Bone marrow aspirate smear — 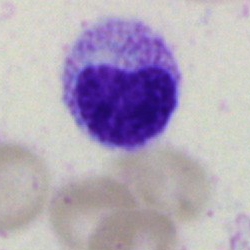

Cell at the center identified as a metamyelocyte.